May-Grünwald-Giemsa/Pappenheim stain. Bone marrow aspirate smear:
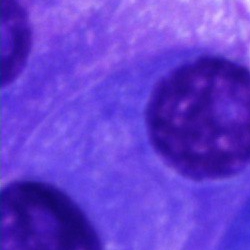 Morphology — plasma cell.